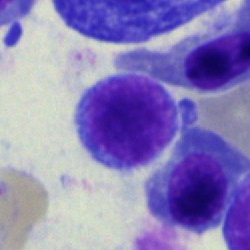 {"cell_type": "lymphocyte"}